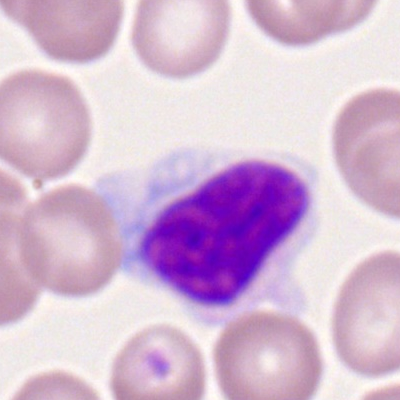

Morphology — lymphocyte.